Single-cell crop; bone marrow aspirate smear:
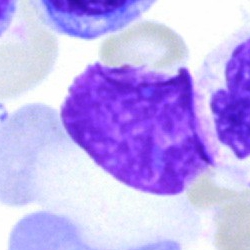

Q: What is shown here?
A: Artifact.